Bone marrow smear: 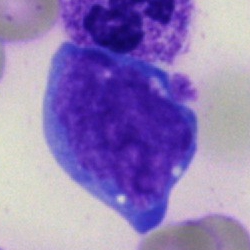 Blast cell.